Bone marrow smear
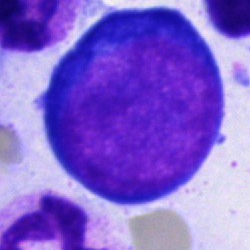
Specimen: bone marrow aspirate smear.
Cell type: pronormoblast.